Bone marrow smear; cell of interest centered in the field; 250×250.
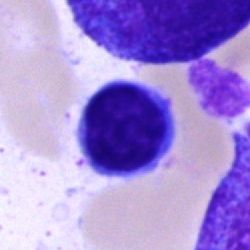Cell at the center identified as a lymphocyte.